Bone marrow smear:
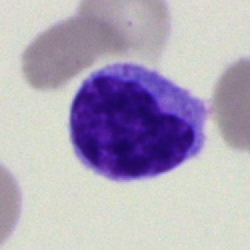

Morphology → lymphocyte.